Peripheral blood smear:
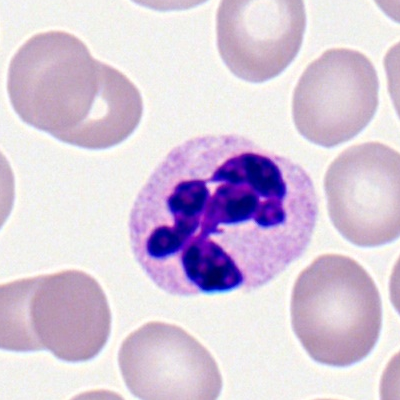

The cell shown is a polymorphonuclear neutrophil.